Bone marrow smear; MGG-stained:
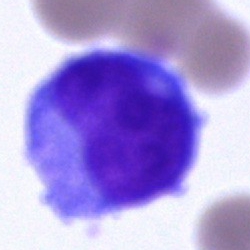A blast cell.